Bone marrow smear
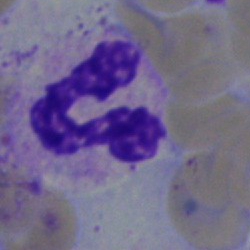
The cell type is band neutrophil.